Bone marrow smear
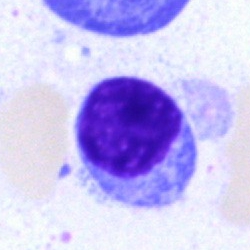
A lymphocyte.